Bone marrow smear: 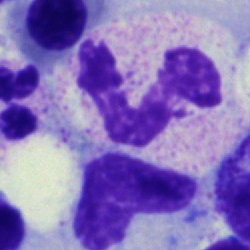
Q: Identify the cell.
A: It is a segmented neutrophil.